Image size 400×400 · peripheral blood film: 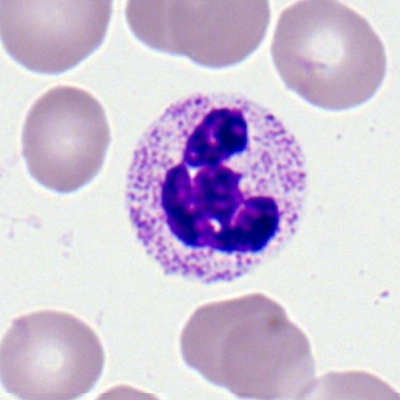

The cell shown is a segmented neutrophil.